Field centered on one cell. Bone marrow smear. Image size 250×250.
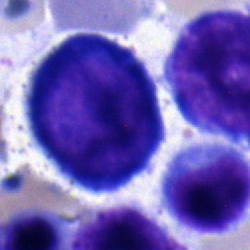 Morphology consistent with a proerythroblast.